Bone marrow smear · 40× oil immersion:
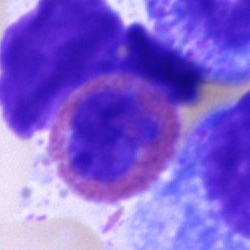

Cell at the center identified as an eosinophilic granulocyte.